Bone marrow aspirate smear.
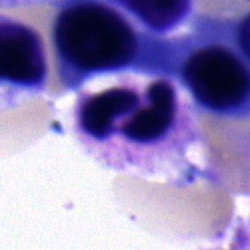Classification — segmented neutrophil.